Bone marrow smear:
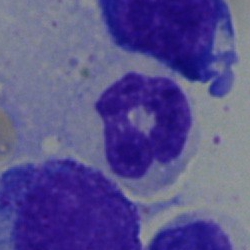 Cell type = segmented neutrophil.